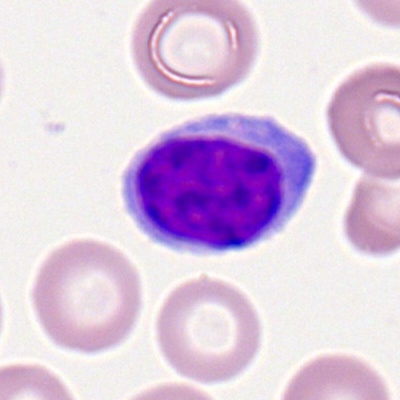

The cell type is typical lymphocyte.